Bone marrow smear:
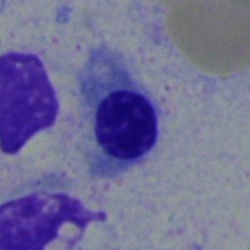
Cell at the center identified as an erythroblast.